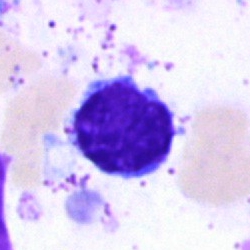 Classification — lymphocyte.